Bone marrow aspirate smear: 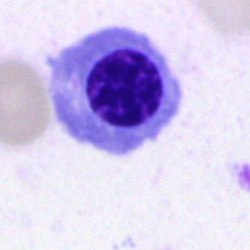
Nucleated red blood cell.